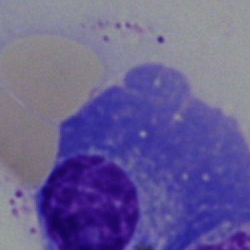
Cell at the center identified as a plasmacyte.